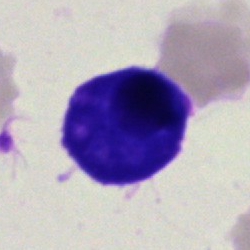

Morphological class — plasmacyte.